Bone marrow smear; 250×250 px: 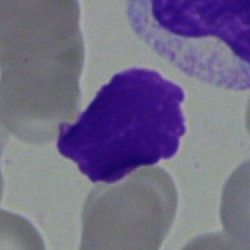 Specimen: bone marrow smear.
Cell: artefact.